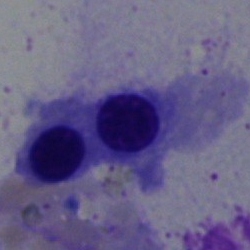

The cell shown is an erythroblast.